Bone marrow smear. Brightfield microscopy, 40× oil immersion: 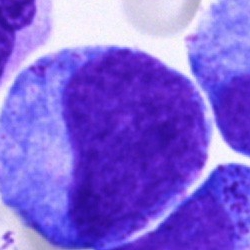
Morphological class: progranulocyte.